Cell of interest centered in the field. Bone marrow aspirate smear: 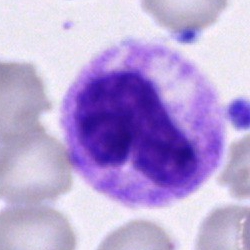
Specimen: bone marrow smear.
Cell type: neutrophil (band).